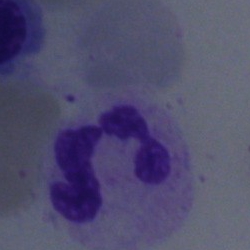
The cell shown is a neutrophil (segmented).